MGG-stained. Bone marrow smear.
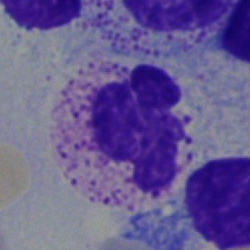Showing a basophil.